Bone marrow aspirate smear — 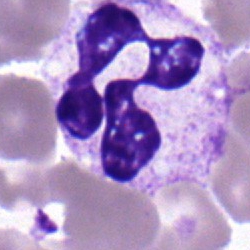 Q: Identify the cell.
A: A segmented neutrophil.